Bone marrow aspirate smear: 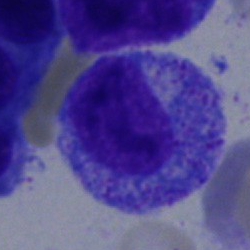 Morphology → promyelocyte.